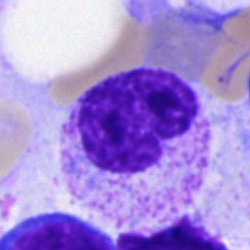

Q: What cell is this?
A: This is a metamyelocyte.